Brightfield, 40× oil-immersion objective; image size 250×250; bone marrow smear:
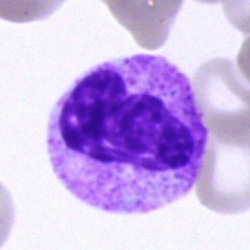 This is a polymorphonuclear neutrophil.